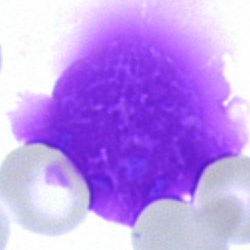
Morphology consistent with an artefact.